Bone marrow smear. 250×250 px — 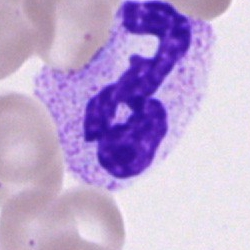 The classification is polymorphonuclear neutrophil.